Bone marrow aspirate smear:
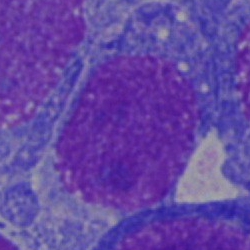Morphological class = blast cell.